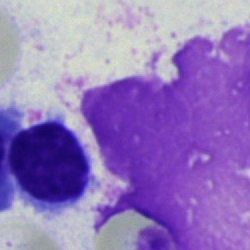Morphology consistent with an artefact.